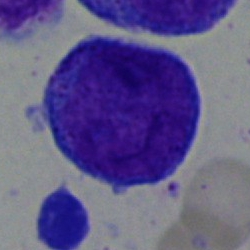 Specimen: bone marrow aspirate smear.
Cell type: promyelocyte.